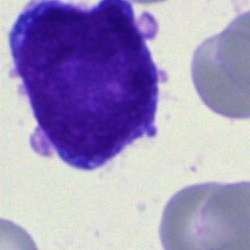
Single-cell crop from a bone marrow smear: blast cell.